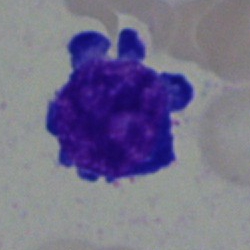Q: What is the morphological classification of this cell?
A: Proerythroblast.